Bone marrow smear: 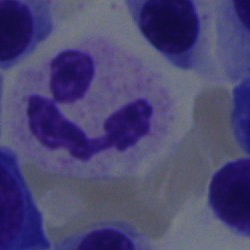
Q: What cell is this?
A: Neutrophil (segmented).